Bone marrow aspirate smear:
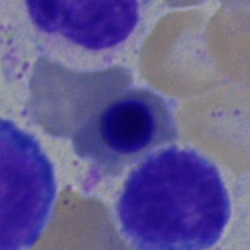 Impression — erythroblast.